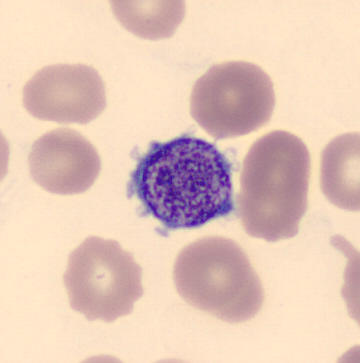Preparation: Peripheral blood smear. A platelet (thrombocyte).